Bone marrow smear; Pappenheim-stained; 40× objective, oil immersion:
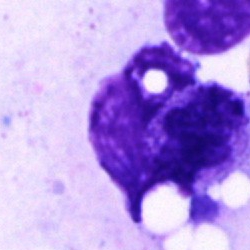 Showing an artefact.